Bone marrow aspirate smear. Brightfield, 40× oil-immersion objective
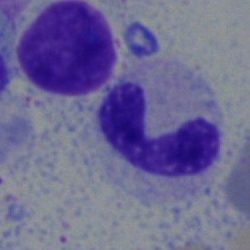 Impression — band neutrophil.